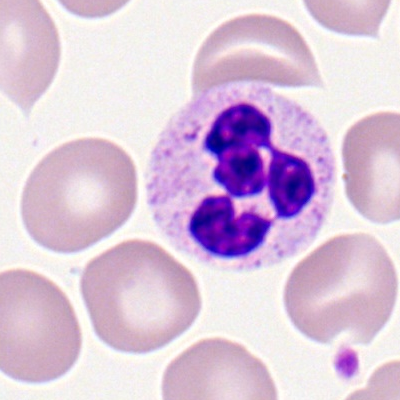
The cell shown is a segmented neutrophil.